Pappenheim-stained · bone marrow aspirate smear · 250 by 250 pixels: 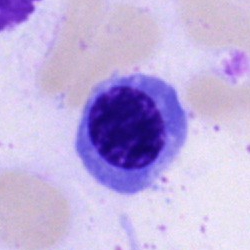

The cell shown is an erythroblast.